Cell of interest centered in the field; peripheral blood film: 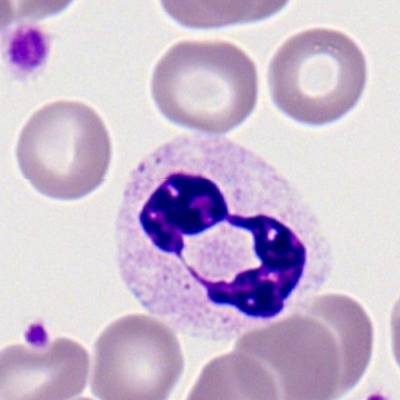

Cell type: polymorphonuclear neutrophil.